Bone marrow aspirate smear
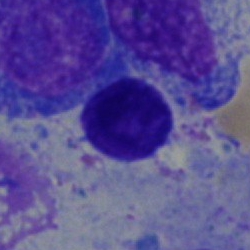
A lymphocyte.